Bone marrow aspirate smear
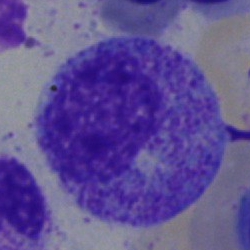
This is a promyelocyte.